Bone marrow aspirate smear:
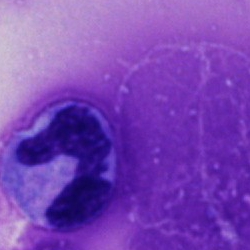
This is a neutrophil (segmented).